Bone marrow smear.
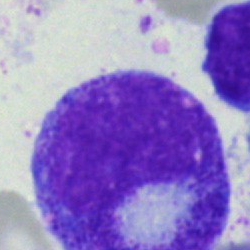 Cell at the center identified as a promyelocyte.